Image size 250×250; May-Grünwald-Giemsa stain; bone marrow aspirate smear — 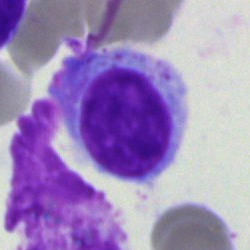Specimen: bone marrow aspirate smear.
Classification: lymphocyte.
Lineage: lymphoid.